Bone marrow smear · MGG-stained · 250×250: 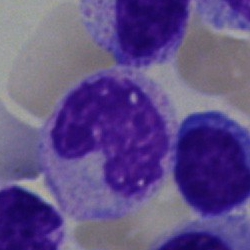Classification = stab cell.